Romanowsky-stained; peripheral blood smear.
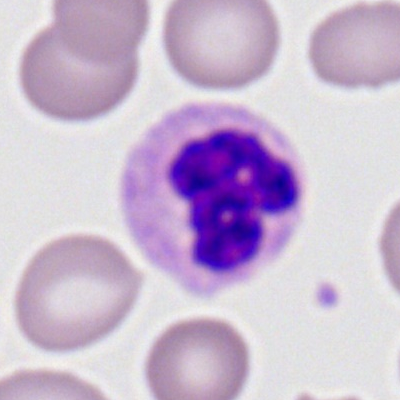

A neutrophil (segmented).